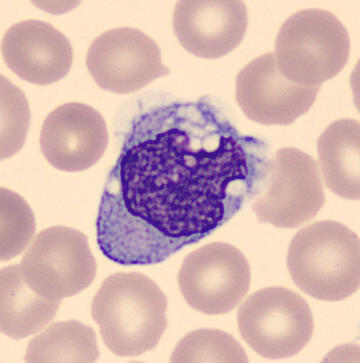 Peripheral blood smear. Monocyte.